Bone marrow aspirate smear · cell of interest centered in the field.
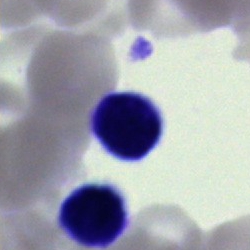Q: Identify the cell.
A: This is a lymphocyte.